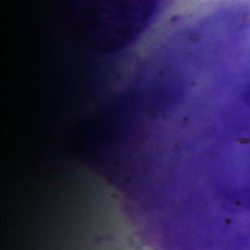

The cell is artefact.